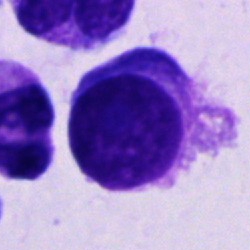Single-cell crop from a bone marrow smear: plasmacyte.